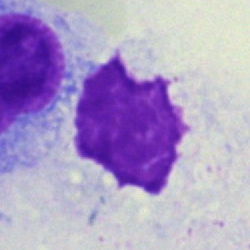

This is an artifact.